Cropped around one cell · 40× oil immersion · bone marrow smear
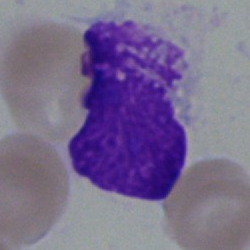
The cell is artifact.